Bone marrow smear: 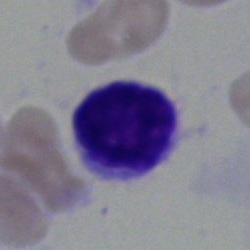

Impression → lymphocyte.